Bone marrow aspirate smear: 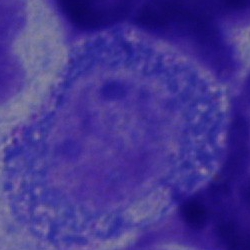Showing a progranulocyte.